Bone marrow smear: 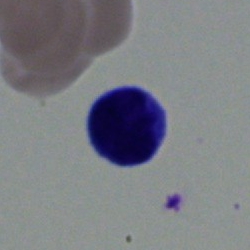
Impression — lymphocyte.